Bone marrow smear · brightfield, 40× oil-immersion objective.
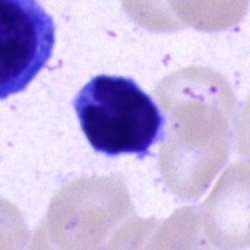Morphological class — lymphocyte.